Peripheral blood smear — 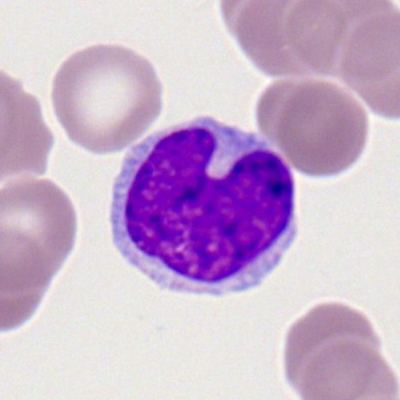 Specimen: peripheral blood film.
Morphological class: typical lymphocyte.